250 by 250 pixels; bone marrow aspirate smear; cropped around one cell: 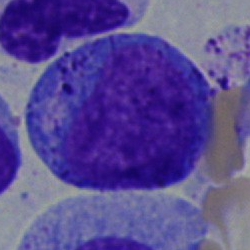Classification — progranulocyte.